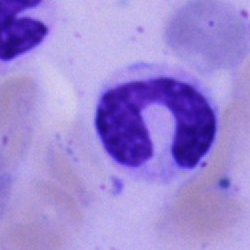Q: What cell is this?
A: Band-form neutrophil.